Bone marrow smear · cropped around one cell: 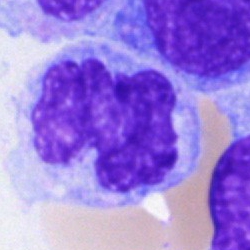
Cell: monocyte.